Bone marrow smear: 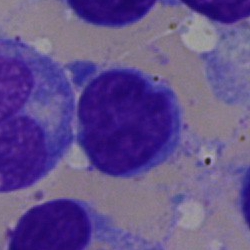
Q: What is the morphological classification of this cell?
A: It is a lymphocyte.